Bone marrow aspirate smear.
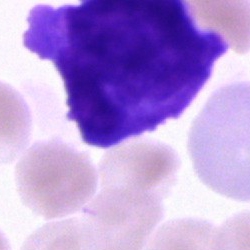

Showing a blast cell.